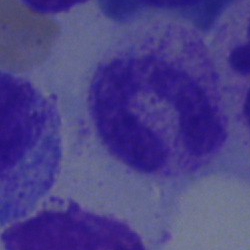
Specimen: bone marrow smear.
Morphological class: neutrophil (band).
Lineage: myeloid.